Single-cell crop. Peripheral blood film: 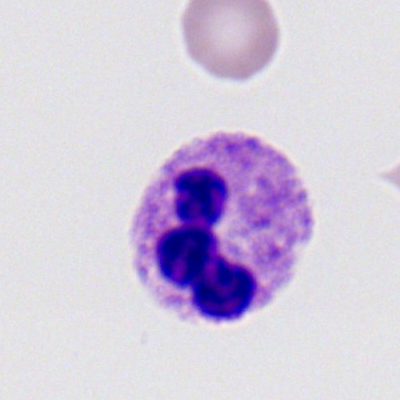

Showing a polymorphonuclear neutrophil.